Bone marrow smear · May-Grünwald-Giemsa/Pappenheim stain · single-cell crop.
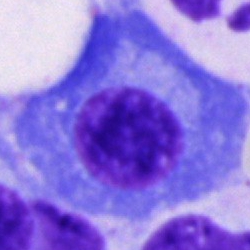
Q: Which cell type is shown here?
A: Plasmacyte.